Brightfield, 40× oil-immersion objective. Cropped around one cell. Bone marrow smear.
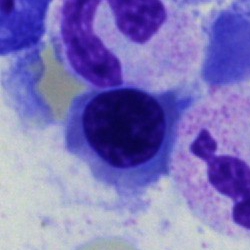 Cell type — normoblast.